250×250 px · single-cell crop · bone marrow aspirate smear: 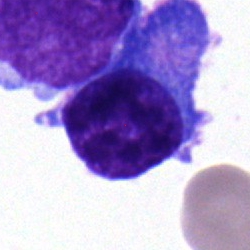

This is a plasma cell.